Bone marrow aspirate smear.
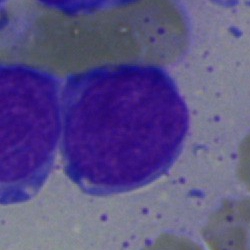Morphological class — blast.